Bone marrow smear.
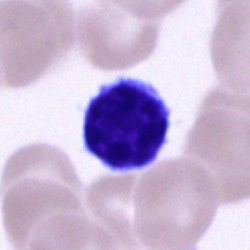Classification: lymphocyte.